250×250. Bone marrow smear:
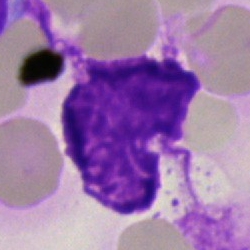Q: What is shown here?
A: An artifact.